Bone marrow aspirate smear — 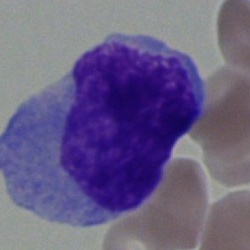 Q: What cell is this?
A: A blast.